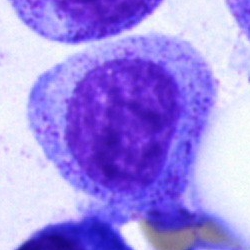Q: What is shown here?
A: It is a progranulocyte.